Bone marrow smear
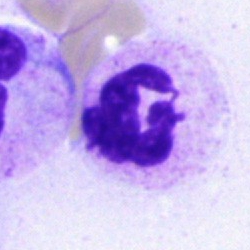

Showing a neutrophil (segmented).